Peripheral blood smear; M8 digital microscope (Precipoint), 100× oil immersion — 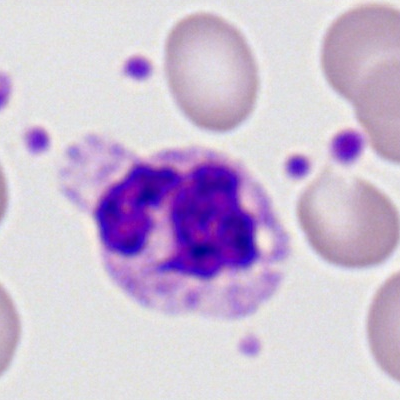

Q: Identify the cell.
A: A neutrophil (segmented).